MGG-stained. Bone marrow smear. 250 by 250 pixels.
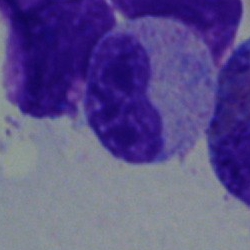 A metamyelocyte.